Cell of interest centered in the field. Romanowsky-type stain. Peripheral blood film — 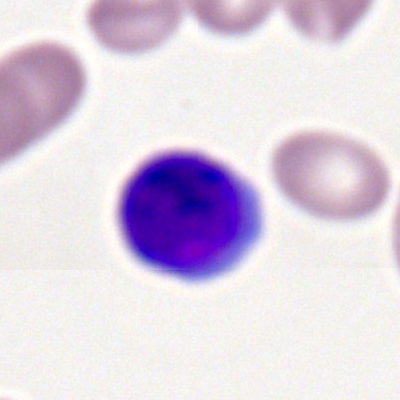
Q: Which cell type is shown here?
A: This is a typical lymphocyte.